Bone marrow aspirate smear · 40× objective, oil immersion.
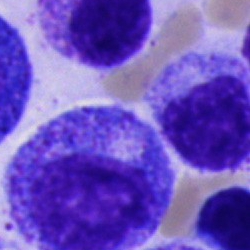
The cell shown is a promyelocyte.